Bone marrow smear — 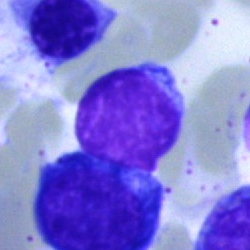Showing a lymphocyte.